Bone marrow smear. 250 by 250 pixels
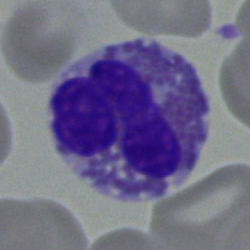Morphological class = eosinophilic granulocyte.